Brightfield microscopy, 40× oil immersion · bone marrow smear · Pappenheim-stained — 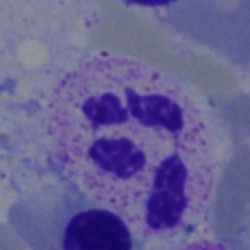 Morphology — polymorphonuclear neutrophil.